Bone marrow aspirate smear. Cropped around one cell: 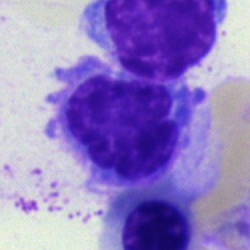 Q: What is the morphological classification of this cell?
A: A plasmacyte.